Bone marrow smear · brightfield, 40× oil-immersion objective:
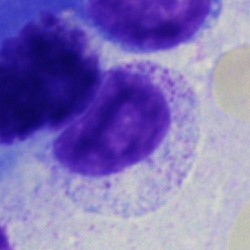{"cell_type": "myelocyte", "lineage": "myeloid"}